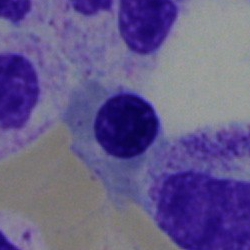
This is a normoblast.